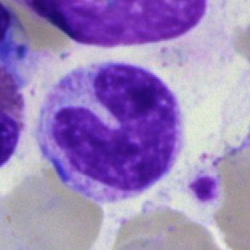

The cell type is monocyte.